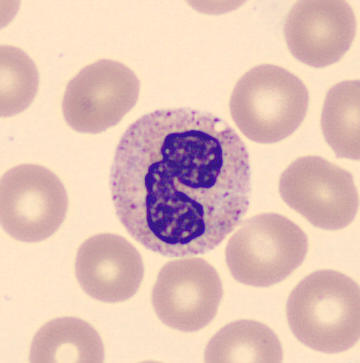
Specimen: peripheral blood smear.
Cell type: band neutrophil.